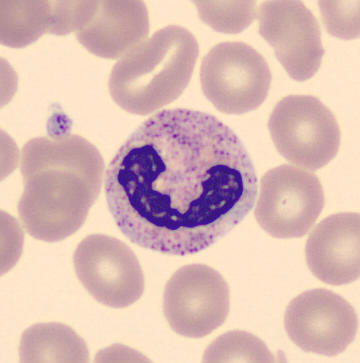 Cell = segmented neutrophil.
Acquisition: Peripheral blood smear.